Bone marrow smear. Cell of interest centered in the field: 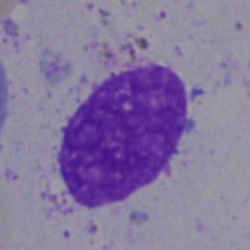
Q: What is shown here?
A: Artefact.